Pappenheim-stained; bone marrow smear — 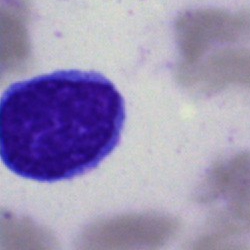 {"cell_type": "lymphocyte", "lineage": "lymphoid"}